Bone marrow smear:
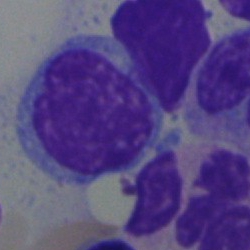 Specimen: bone marrow smear.
Cell type: lymphocyte.